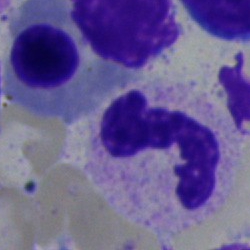
The cell type is neutrophil (segmented).